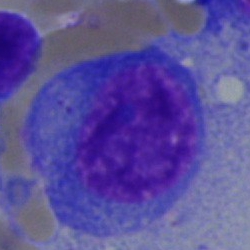
The cell is plasmacyte.